Brightfield microscopy, 40× oil immersion; bone marrow aspirate smear; image size 250×250:
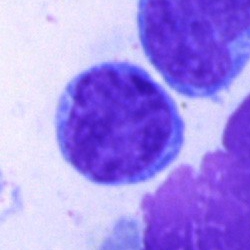

Q: What is the morphological classification of this cell?
A: It is a lymphocyte.